May-Grünwald-Giemsa stain; brightfield microscopy, 40× oil immersion; bone marrow aspirate smear
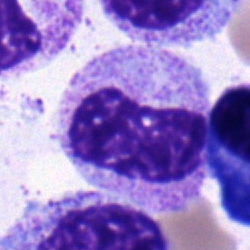 Q: Identify the cell.
A: This is a metamyelocyte.